Cell of interest centered in the field; bone marrow smear; 40× objective, oil immersion
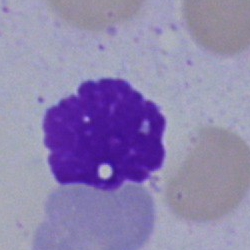
Cell type = artefact.